Cell of interest centered in the field · image size 250×250 · bone marrow aspirate smear
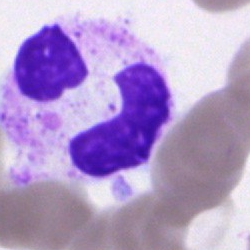
Morphological class = artifact.